Image size 250×250; bone marrow smear
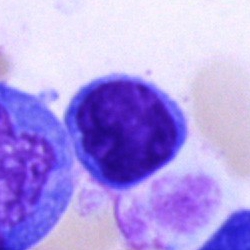
This is a lymphocyte.